Peripheral blood smear. Image size 360×363. CellaVision DM96:
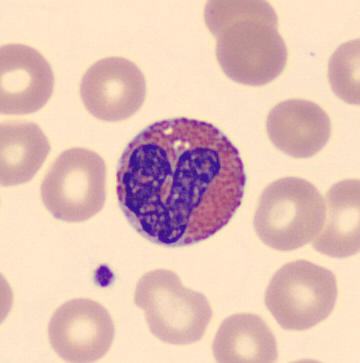Specimen: peripheral blood film.
Classification: eosinophil.